Bone marrow smear: 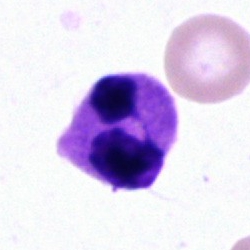
Q: Which cell type is shown here?
A: Polymorphonuclear neutrophil.